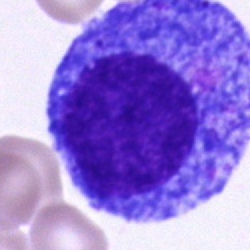 {"cell_type": "progranulocyte"}